Cell of interest centered in the field; bone marrow smear.
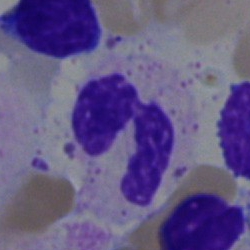Morphology — neutrophil (segmented).